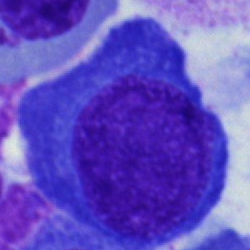

{"cell_type": "proerythroblast", "lineage": "erythroid"}